Bone marrow smear — 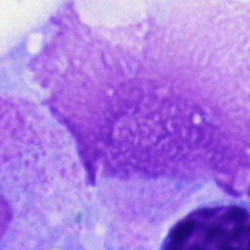 Q: What is shown here?
A: This is an artefact.